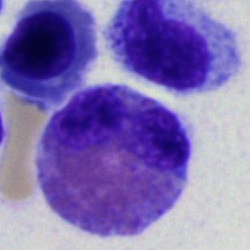
This is a basophil.